Bone marrow smear — 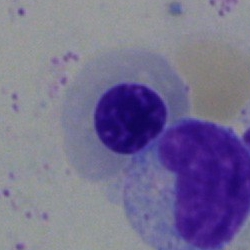Cell at the center identified as an erythroblast.